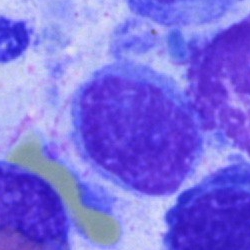
Q: What is shown here?
A: It is a lymphocyte.